Bone marrow smear — 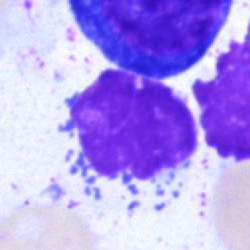Q: What is shown here?
A: Artefact.